Bone marrow aspirate smear: 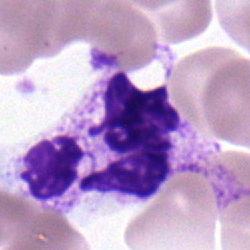The morphological class is neutrophil (segmented).